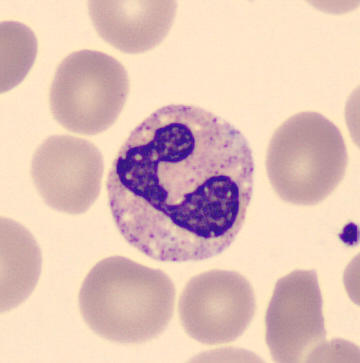
Segmented neutrophil.